Bone marrow smear · 40× objective, oil immersion · May-Grünwald-Giemsa stain.
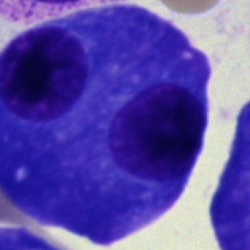Cell type = plasma cell.